Bone marrow smear — 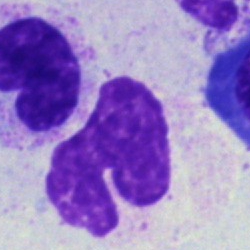Morphology consistent with an artefact.